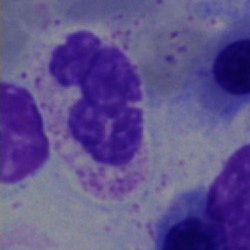

Morphology → polymorphonuclear neutrophil.